Bone marrow smear
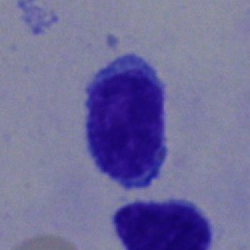 Q: Identify the cell.
A: Lymphocyte.